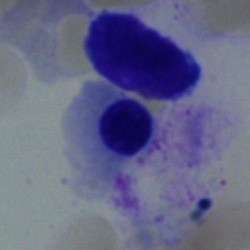 Cell type — erythroblast.